Bone marrow smear. Single-cell crop. MGG-stained:
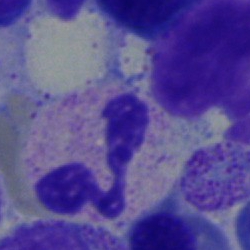

Cell at the center identified as a segmented neutrophil.